Bone marrow smear · brightfield microscopy, 40× oil immersion · single-cell crop.
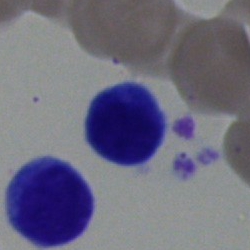
Morphology consistent with a hairy cell.